Bone marrow aspirate smear; MGG-stained; 250×250 px
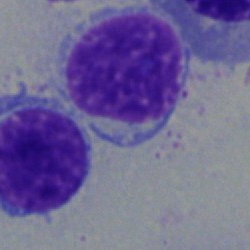

The classification is lymphocyte.